Bone marrow aspirate smear
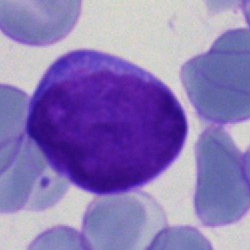 Q: What type of cell is this?
A: It is a blast.